Bone marrow smear. 40× oil immersion.
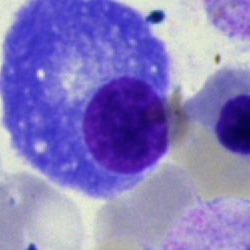Classification = plasma cell.